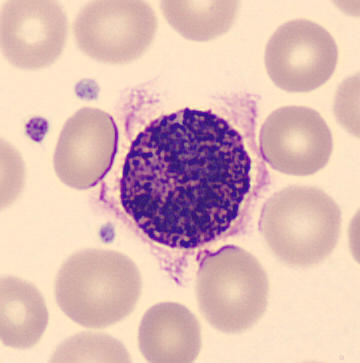 Showing a basophilic granulocyte.
Peripheral blood smear; automated cell imaging (CellaVision DM96).